Bone marrow aspirate smear; May-Grünwald-Giemsa/Pappenheim stain; 250 by 250 pixels.
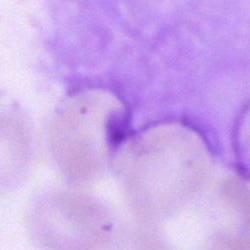 Cell type = artefact.